Bone marrow smear
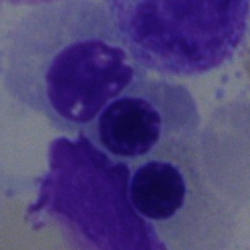Q: What is the morphological classification of this cell?
A: It is an erythroblast.